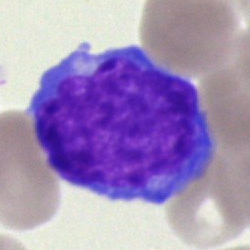
The morphological class is blast cell.